250 by 250 pixels · MGG-stained · bone marrow aspirate smear — 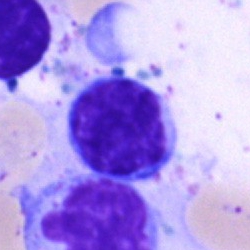Classification = lymphocyte.